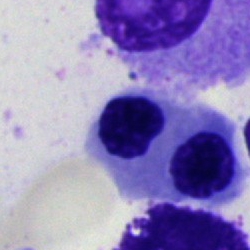Q: Identify the cell.
A: Erythroblast.